Bone marrow aspirate smear; brightfield, 40× oil-immersion objective.
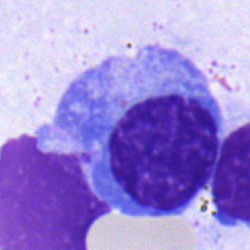{"cell_type": "plasma cell", "lineage": "lymphoid"}